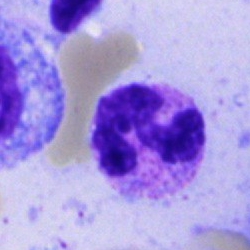 Specimen: bone marrow aspirate smear.
Cell: neutrophil (segmented).
Lineage: myeloid.